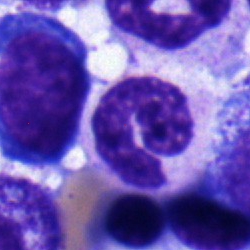Cell type = stab cell.